Bone marrow aspirate smear.
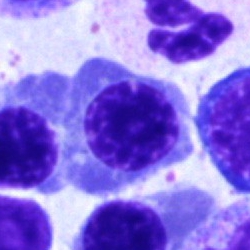 Morphology consistent with an erythroblast.